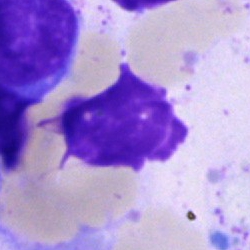 The classification is artefact.